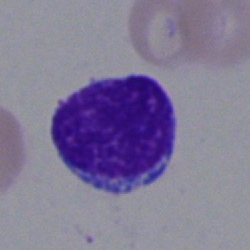
This is a lymphocyte.